Bone marrow aspirate smear.
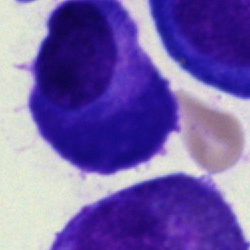

Cell = plasmacyte.